Bone marrow aspirate smear: 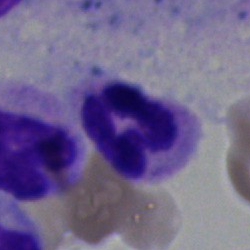 Specimen: bone marrow smear.
Morphological class: segmented neutrophil.